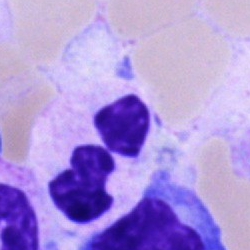
Cell: segmented neutrophil.